Bone marrow smear · cell of interest centered in the field · 250×250 px.
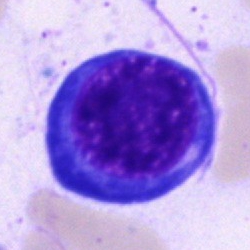
Nucleated red blood cell.